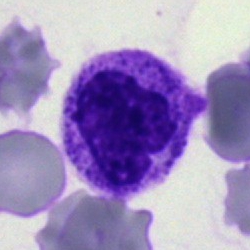Morphology → segmented neutrophil.